Bone marrow smear — 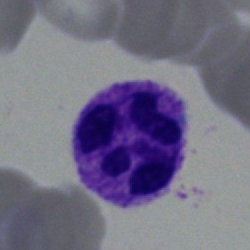
A neutrophil (segmented).